Bone marrow smear; image size 250×250
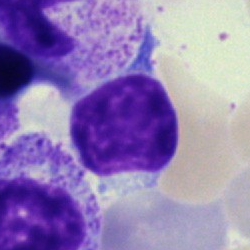 The cell shown is a lymphocyte.